Bone marrow aspirate smear. Brightfield microscopy, 40× oil immersion:
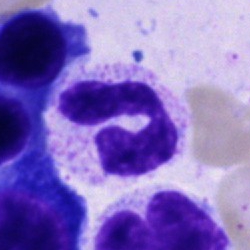 Polymorphonuclear neutrophil.